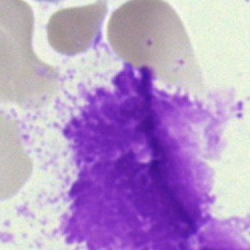 {"cell_type": "artifact"}